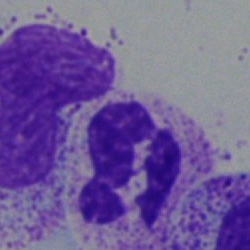Morphology → segmented neutrophil.